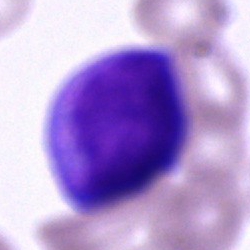 Specimen: bone marrow aspirate smear.
Classification: blast.